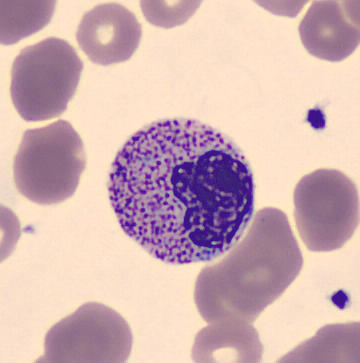

Impression → metamyelocyte.